Bone marrow smear · single-cell crop: 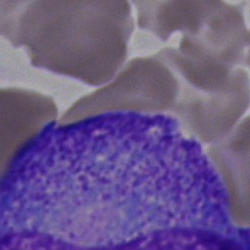
Q: What is shown here?
A: It is an artifact.